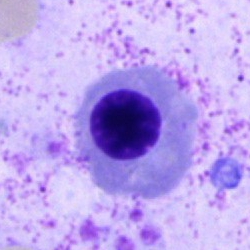
Cell — erythroblast.